Bone marrow smear: 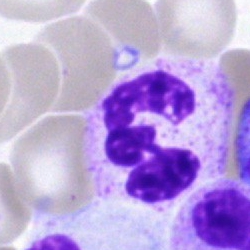

A polymorphonuclear neutrophil.